Bone marrow smear · MGG-stained · 250 by 250 pixels
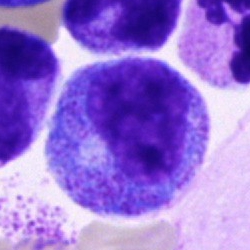Cell = promyelocyte.